Bone marrow smear · image size 250×250 · MGG-stained:
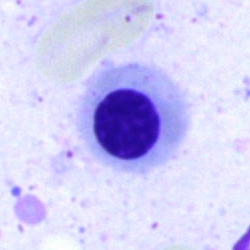
{"cell_type": "nucleated red cell", "lineage": "erythroid"}